Bone marrow aspirate smear; May-Grünwald-Giemsa stain — 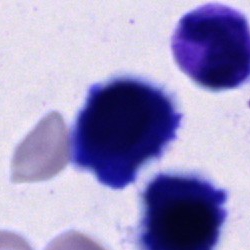Q: What type of cell is this?
A: It is an unidentifiable cell.